Bone marrow smear; 250×250: 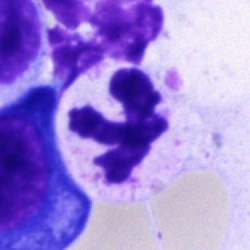
Classification = neutrophil (segmented).